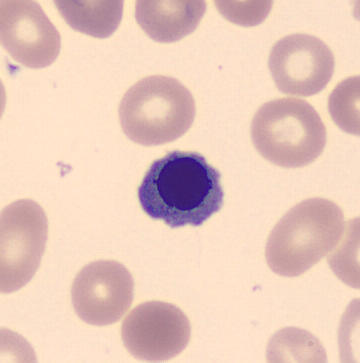
Showing a normoblast.
Peripheral blood smear; cropped around one cell.